Bone marrow aspirate smear
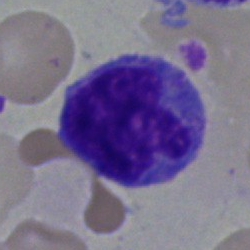Specimen: bone marrow aspirate smear.
Cell type: monocyte.
Lineage: myeloid.